Image size 400×400; peripheral blood smear
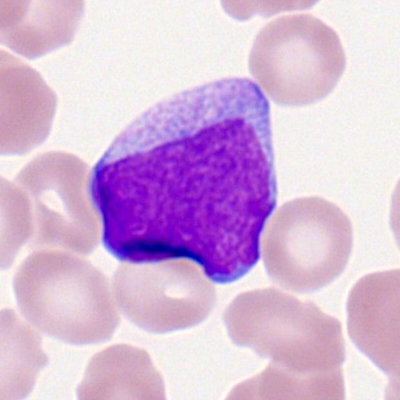
The cell shown is a myeloblast.